Image size 250×250 · bone marrow aspirate smear — 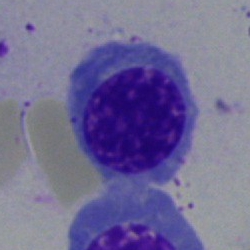
Nucleated red cell.